Bone marrow smear:
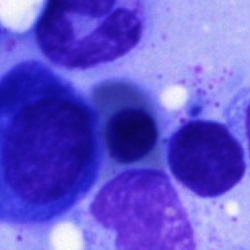
Cell type — artifact.